Bone marrow smear:
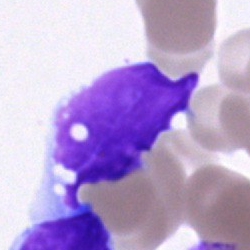

Morphology → artifact.